Bone marrow aspirate smear
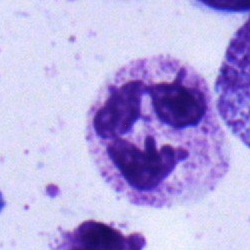
The cell shown is a segmented neutrophil.